Cropped around one cell · brightfield, 40× oil-immersion objective · bone marrow smear.
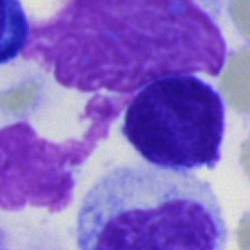

Q: What is the morphological classification of this cell?
A: Lymphocyte.